Bone marrow aspirate smear.
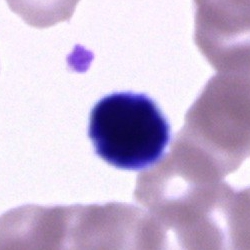
The cell type is artifact.